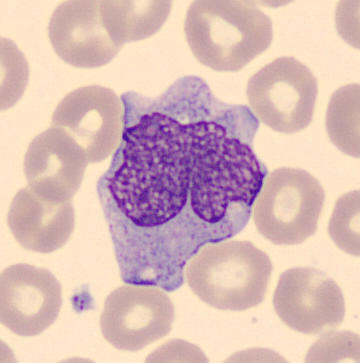
This is a monocyte.